Bone marrow smear. MGG-stained. Single-cell crop — 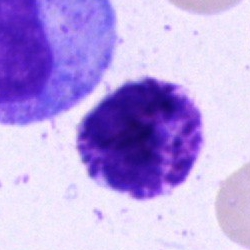

The morphological class is basophilic granulocyte.